May-Grünwald-Giemsa/Pappenheim stain · bone marrow smear — 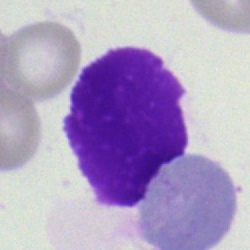Q: What is shown here?
A: It is an artifact.